250×250 px · Pappenheim-stained · bone marrow aspirate smear.
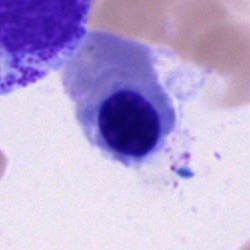The cell shown is a normoblast.